Brightfield microscopy, 40× oil immersion · May-Grünwald-Giemsa/Pappenheim stain · bone marrow smear.
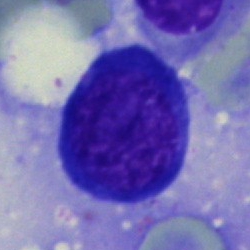The classification is nucleated red blood cell.